Bone marrow aspirate smear
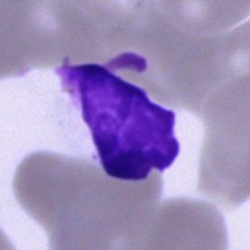
Classification = artifact.